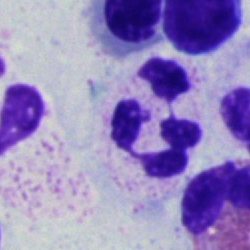 Q: What is the morphological classification of this cell?
A: This is a segmented neutrophil.